Brightfield microscopy, 40× oil immersion · bone marrow smear.
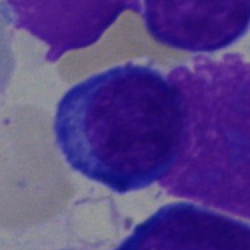

Q: What type of cell is this?
A: An erythroblast.